Bone marrow smear; 40× oil immersion; May-Grünwald-Giemsa/Pappenheim stain:
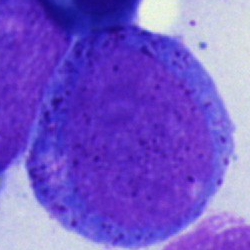 Morphology → promyelocyte.